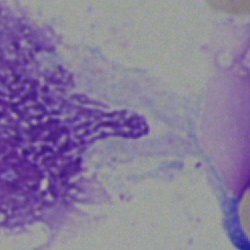
An artifact on a bone marrow smear.